Bone marrow smear; May-Grünwald-Giemsa/Pappenheim stain:
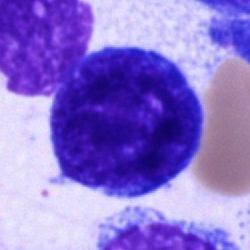 A blast cell.